Romanowsky-type stain; peripheral blood smear: 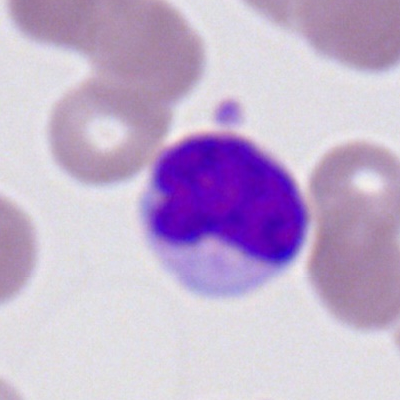Specimen: peripheral blood film.
Morphological class: lymphocyte.